Bone marrow smear.
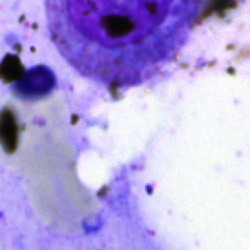

Showing an artefact.